Bone marrow aspirate smear · MGG-stained · 40× objective, oil immersion.
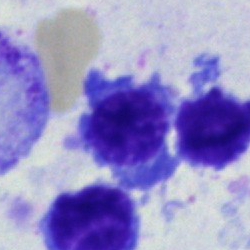

This is a nucleated red blood cell.